Single-cell crop. Bone marrow smear — 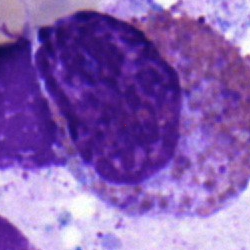Q: What cell is this?
A: An eosinophilic granulocyte.